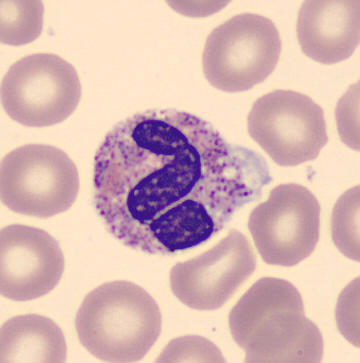

Impression → neutrophil (segmented). Preparation: Peripheral blood film.